Bone marrow aspirate smear.
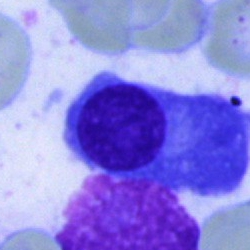 This is a plasma cell.